Bone marrow smear: 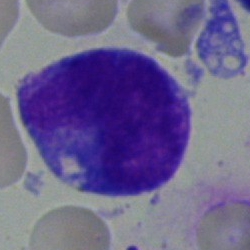 Cell type = blast.